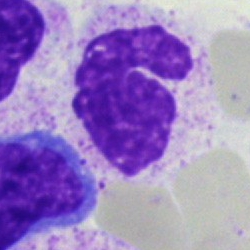
Morphology consistent with an artifact.